Bone marrow aspirate smear.
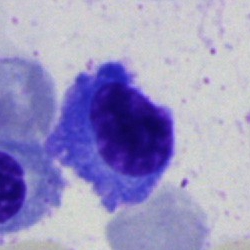Q: Which cell type is shown here?
A: A plasma cell.